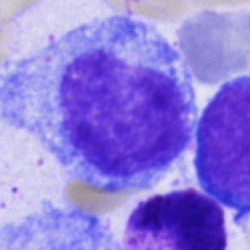
Q: Identify the cell.
A: Progranulocyte.